Bone marrow aspirate smear: 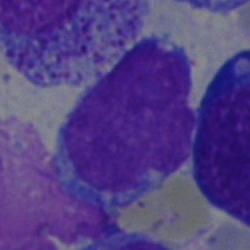Showing a blast.